Bone marrow aspirate smear
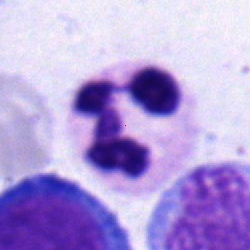
Morphological class = polymorphonuclear neutrophil.